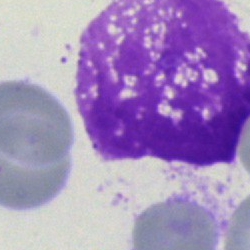The cell shown is an artefact.